Bone marrow smear — 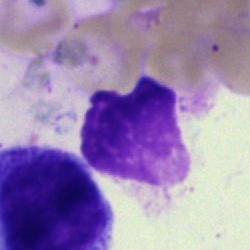 The cell shown is an artifact.